Bone marrow smear · image size 250×250 · MGG-stained:
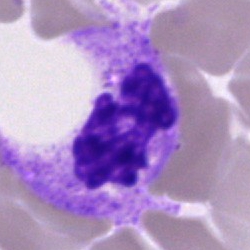

Morphological class: segmented neutrophil.